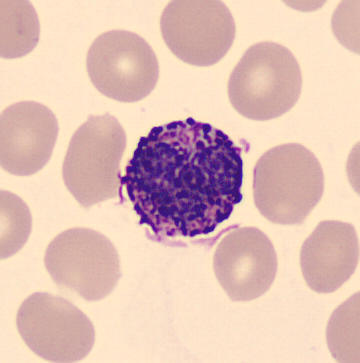

Acquisition: Peripheral blood smear; imaged on a CellaVision DM96 analyser.
Cell — basophilic granulocyte.